Image size 250×250. MGG-stained. Bone marrow smear — 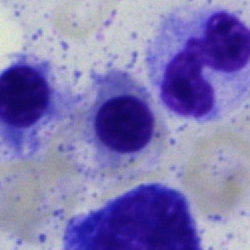Specimen: bone marrow smear.
Morphological class: normoblast.